Bone marrow smear — 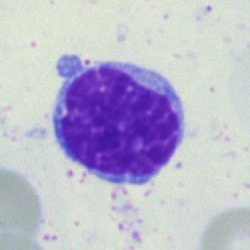Morphology → lymphocyte.